250×250 · bone marrow aspirate smear:
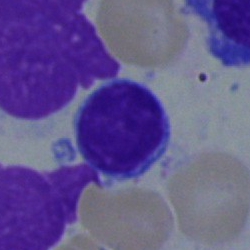 {"cell_type": "lymphocyte"}